250 by 250 pixels. Bone marrow smear — 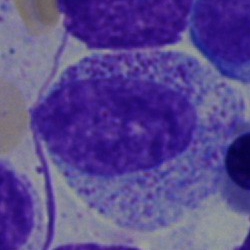
Morphological class — myelocyte.